Bone marrow smear.
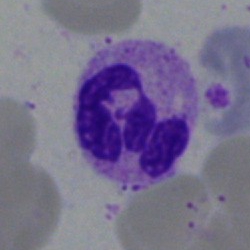
This is a segmented neutrophil.